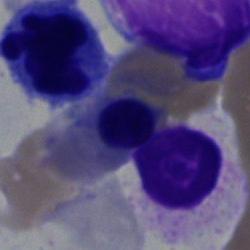
Cell — erythroblast.